Bone marrow smear.
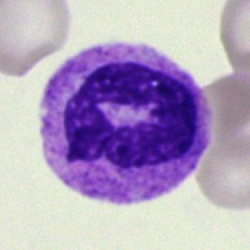

The cell shown is a polymorphonuclear neutrophil.